Bone marrow aspirate smear · 250×250 px · brightfield, 40× oil-immersion objective: 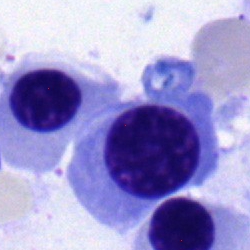 Showing a normoblast.